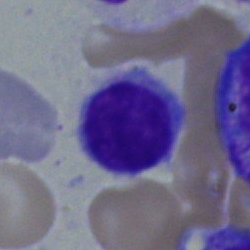

Showing a lymphocyte.